Bone marrow aspirate smear
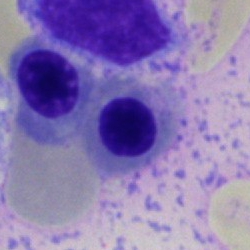

Morphology consistent with a nucleated red blood cell.